Bone marrow aspirate smear; May-Grünwald-Giemsa/Pappenheim stain — 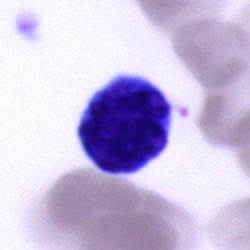

A lymphocyte.